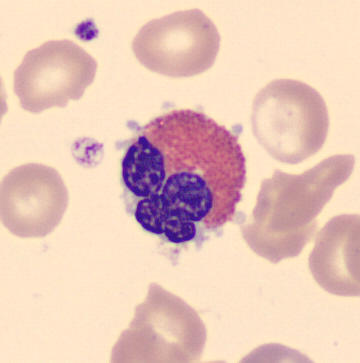

Cell — eosinophil.